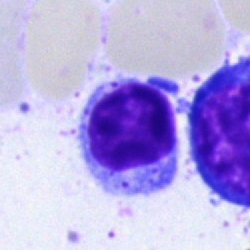Impression → lymphocyte.